Peripheral blood film:
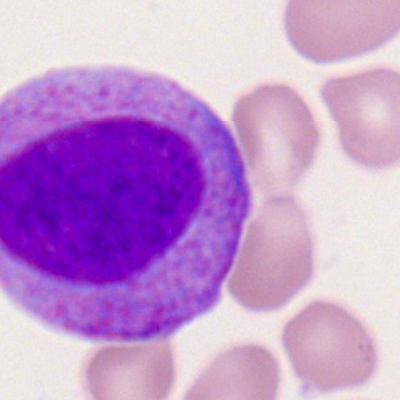Cell at the center identified as a progranulocyte.